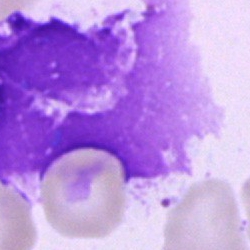

Single-cell crop from a bone marrow smear: artifact.